250×250; bone marrow smear: 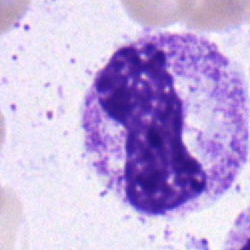
Morphological class = stab cell.